40× objective, oil immersion; cell of interest centered in the field; bone marrow smear:
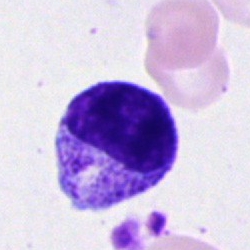Morphology consistent with a metamyelocyte.